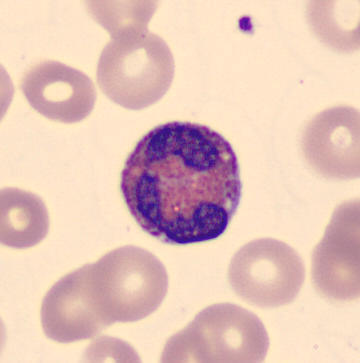 Image size 360×363 · peripheral blood film.

Morphological class — eosinophil.